Bone marrow aspirate smear.
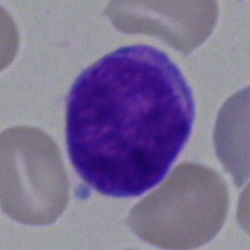
Specimen: bone marrow smear.
Cell: blast.